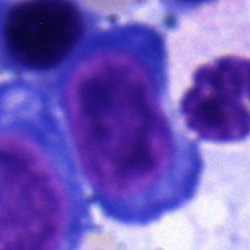This is a pronormoblast.